Bone marrow aspirate smear · cropped around one cell — 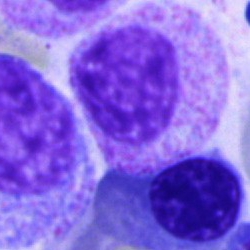 The classification is myelocyte.